MGG-stained · bone marrow aspirate smear — 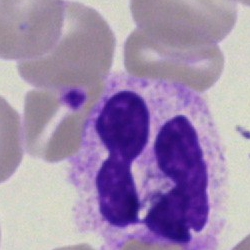Impression — polymorphonuclear neutrophil.